Peripheral blood film.
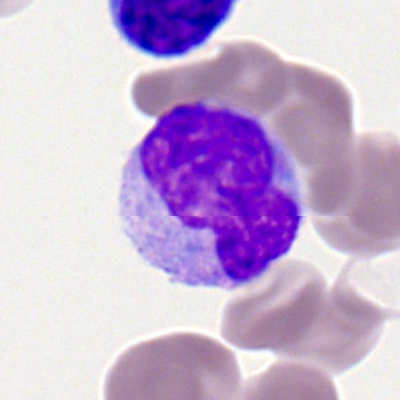Morphology → monocyte.